Cropped around one cell; bone marrow aspirate smear; 40× oil immersion: 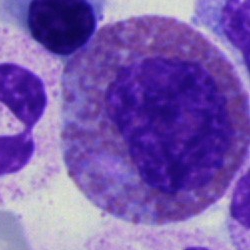 The morphological class is eosinophilic granulocyte.